Bone marrow smear: 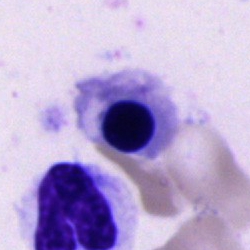The cell type is nucleated red blood cell.